Bone marrow aspirate smear — 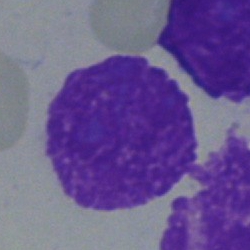 Q: What is shown here?
A: This is an artifact.